250×250 px; bone marrow aspirate smear.
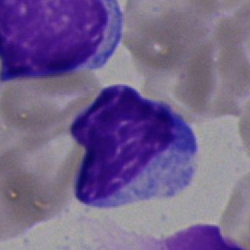 Classification: lymphocyte.